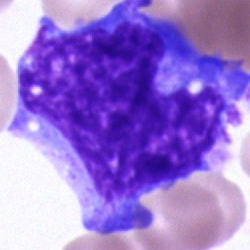
Classification — unidentifiable cell.